Bone marrow aspirate smear — 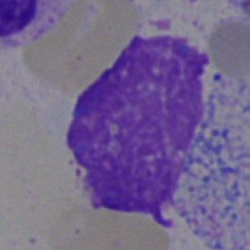 Classification: artefact.